250 by 250 pixels; bone marrow aspirate smear; brightfield, 40× oil-immersion objective
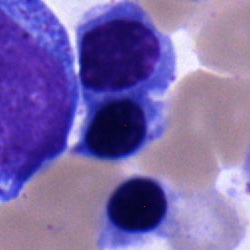
Impression — nucleated red blood cell.